Bone marrow aspirate smear. 250×250 px — 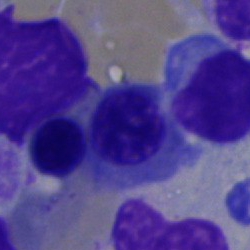

Normoblast.